Bone marrow aspirate smear
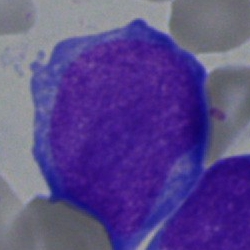A blast cell.